Bone marrow smear: 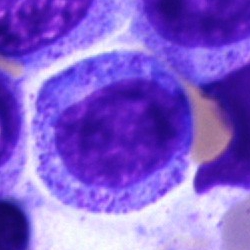
Classification — promyelocyte.